250×250. Bone marrow smear: 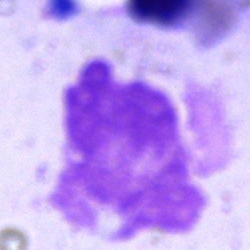
Morphology — artifact.